Peripheral blood smear: 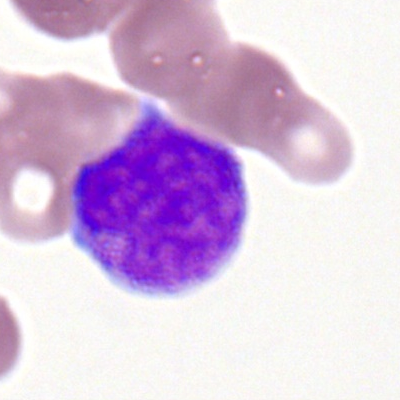 Q: What is the morphological classification of this cell?
A: This is a myeloblast.